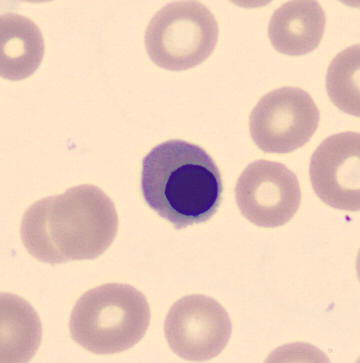 Preparation: Peripheral blood smear. MGG-stained. Cell type — nucleated red blood cell.